Bone marrow aspirate smear — 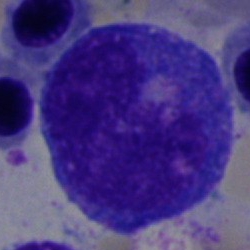
Morphology consistent with a progranulocyte.